Bone marrow smear:
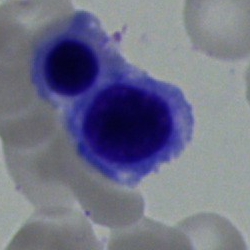
Cell: erythroblast.